Peripheral blood film; cropped around one cell; Romanowsky stain — 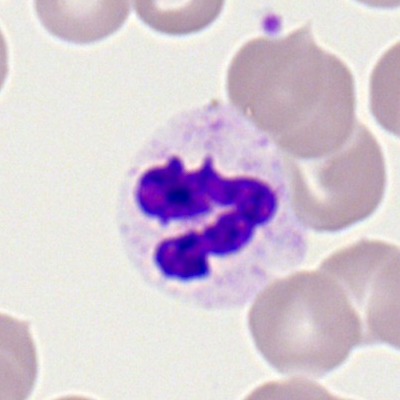
Q: Which cell type is shown here?
A: A segmented neutrophil.